Bone marrow aspirate smear — 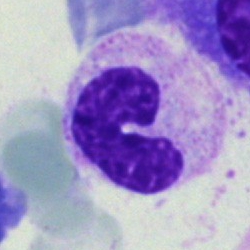
Cell type: band neutrophil.